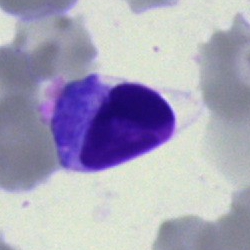Cell type = lymphocyte.